Image size 250×250; MGG-stained; bone marrow smear — 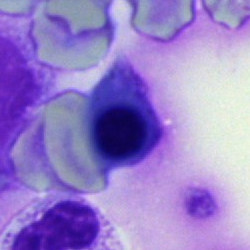 Impression — erythroblast.